Peripheral blood smear
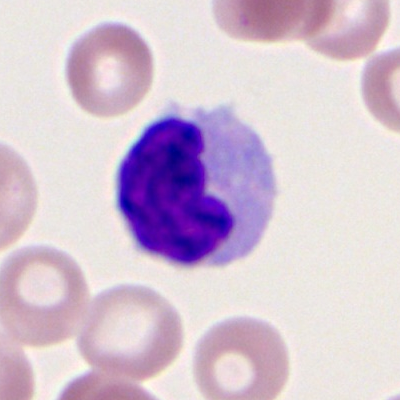

The cell shown is a monocyte.